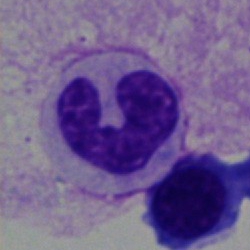The classification is neutrophil (band).